Bone marrow aspirate smear — 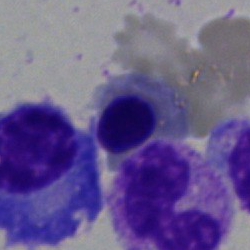 Showing a nucleated red cell.